Bone marrow aspirate smear — 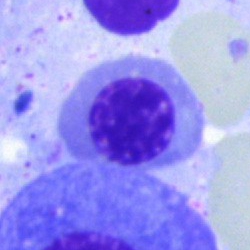 Morphology — normoblast.